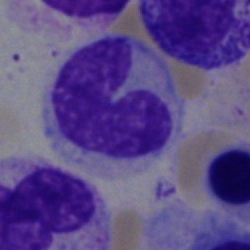

Specimen: bone marrow aspirate smear.
Classification: stab cell.
Lineage: myeloid.